Bone marrow aspirate smear
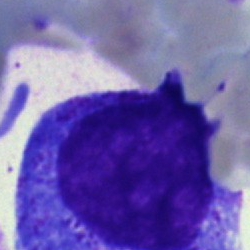

Cell: progranulocyte.